Bone marrow aspirate smear. Cropped around one cell. Brightfield, 40× oil-immersion objective — 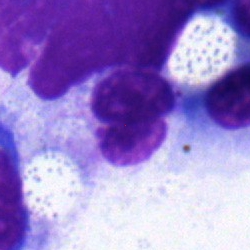 Q: What cell is this?
A: This is a neutrophil (segmented).